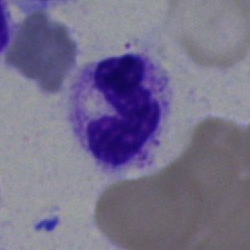The cell shown is a neutrophil (segmented).